Bone marrow smear — 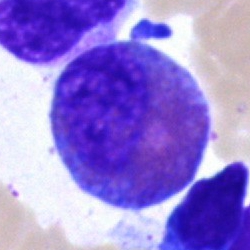An eosinophilic granulocyte.